Bone marrow smear; cell of interest centered in the field; MGG-stained.
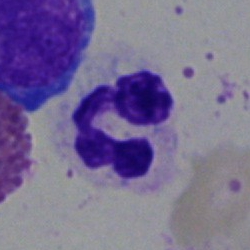Q: Identify the cell.
A: Neutrophil (segmented).